Bone marrow smear. MGG-stained. Single-cell crop:
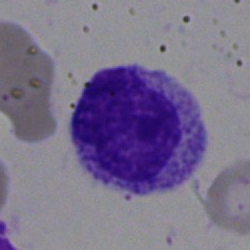
Q: Identify the cell.
A: This is a myelocyte.